Cell of interest centered in the field. Bone marrow aspirate smear. Brightfield microscopy, 40× oil immersion — 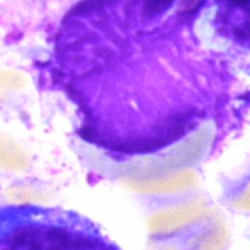

Specimen: bone marrow aspirate smear.
Morphological class: artefact.